Image size 250×250. Bone marrow smear. 40× objective, oil immersion
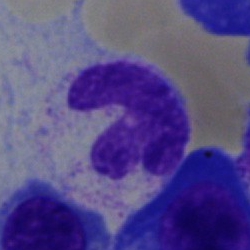
The cell shown is a band-form neutrophil.